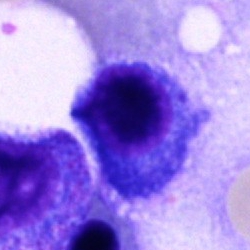

Morphological class = plasma cell.